Brightfield microscopy, 40× oil immersion. Bone marrow smear
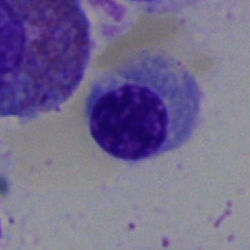Q: What is shown here?
A: A normoblast.